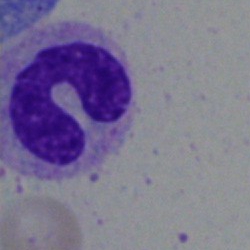

Specimen: bone marrow smear.
Morphological class: band-form neutrophil.